Field centered on one cell; bone marrow smear; brightfield microscopy, 40× oil immersion: 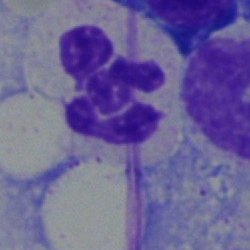

Morphology consistent with a polymorphonuclear neutrophil.